Bone marrow aspirate smear:
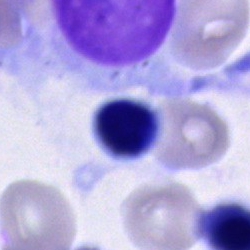The morphological class is unidentifiable cell.